Bone marrow aspirate smear — 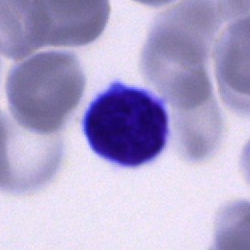

Specimen: bone marrow aspirate smear.
Classification: lymphocyte.
Lineage: lymphoid.